Bone marrow aspirate smear; brightfield, 40× oil-immersion objective
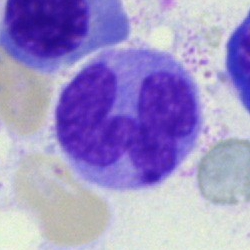
Impression — monocyte.